Brightfield, 40× oil-immersion objective; bone marrow smear
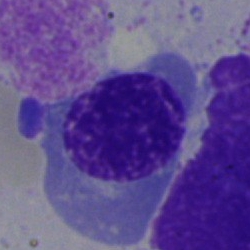
Classification — erythroblast.